Bone marrow smear · May-Grünwald-Giemsa stain
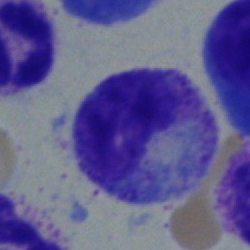

Morphological class — metamyelocyte.